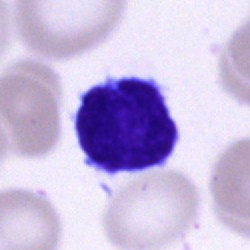A lymphocyte.